Bone marrow smear
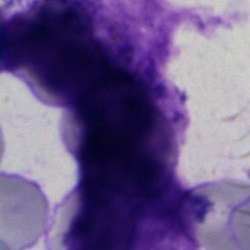{"cell_type": "artifact"}